Bone marrow aspirate smear: 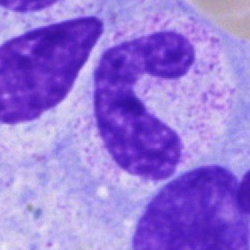 Morphological class = neutrophil (band).